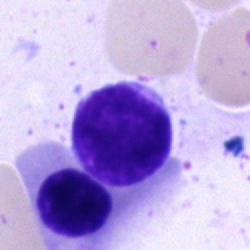
Q: What type of cell is this?
A: It is a lymphocyte.